Image size 250×250 · bone marrow aspirate smear · field centered on one cell:
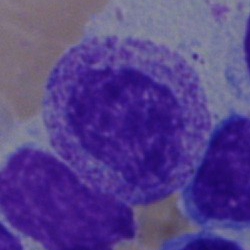The cell is myelocyte.